Bone marrow aspirate smear
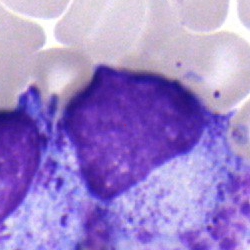

Specimen: bone marrow smear.
Morphological class: myelocyte.
Lineage: myeloid.